Bone marrow aspirate smear.
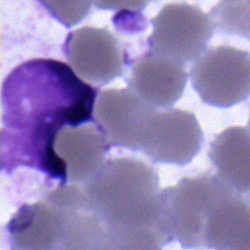 Showing a segmented neutrophil.